250×250 px; bone marrow smear; brightfield, 40× oil-immersion objective: 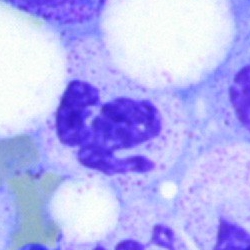Cell at the center identified as a segmented neutrophil.